Bone marrow aspirate smear.
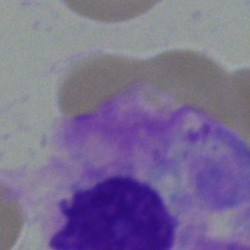The cell shown is an artifact.